Bone marrow smear.
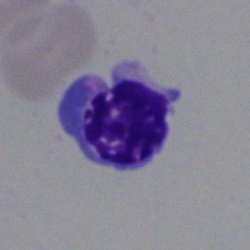

A normoblast.